Bone marrow aspirate smear
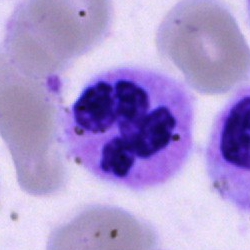
Morphological class — polymorphonuclear neutrophil.